Bone marrow smear
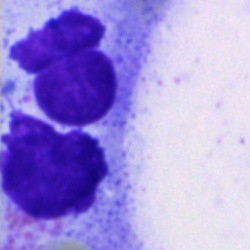

The classification is artifact.